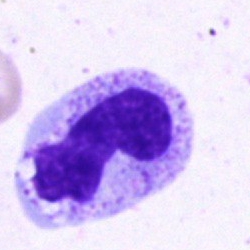A band-form neutrophil on a bone marrow smear.